Bone marrow smear: 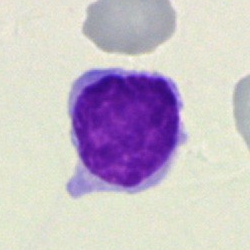

A lymphocyte.